Bone marrow aspirate smear: 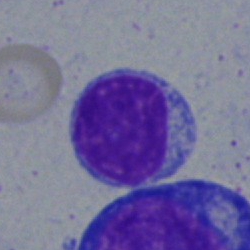

Morphology consistent with a lymphocyte.